Bone marrow aspirate smear: 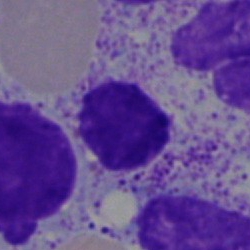
Impression — artifact.